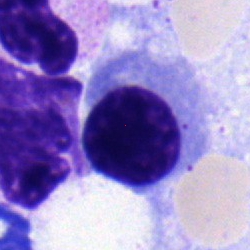 {"cell_type": "erythroblast"}